Peripheral blood smear.
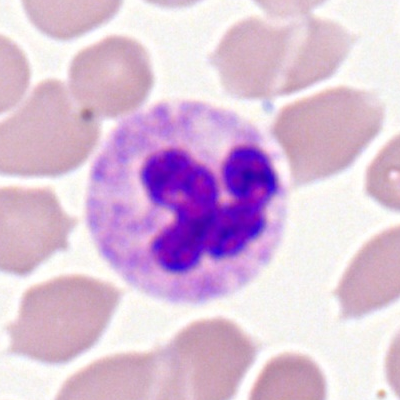Impression — segmented neutrophil.